Brightfield, 40× oil-immersion objective; bone marrow aspirate smear; cell of interest centered in the field.
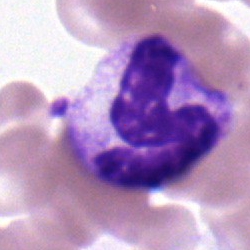

Morphology consistent with a band neutrophil.